Bone marrow smear.
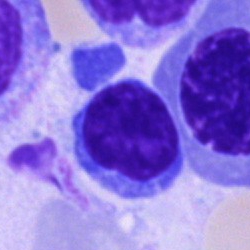 The cell shown is a lymphocyte.